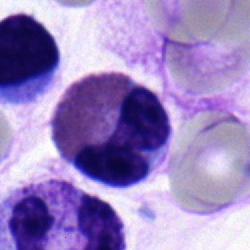 Morphological class = eosinophilic granulocyte.